Bone marrow smear.
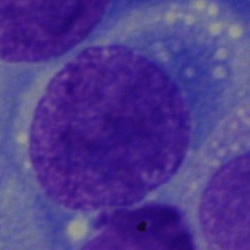 Specimen: bone marrow aspirate smear.
Morphological class: blast cell.